May-Grünwald-Giemsa stain; field centered on one cell; bone marrow smear
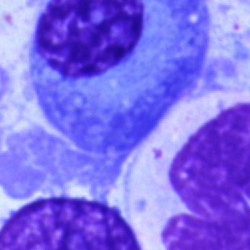

Cell at the center identified as a plasmacyte.